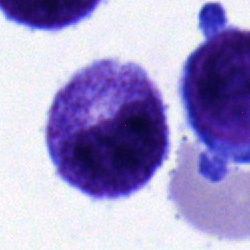 Impression → metamyelocyte.